Bone marrow smear: 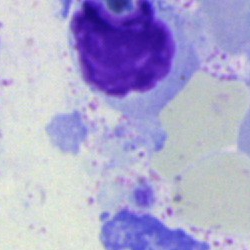

Artefact.